Bone marrow smear: 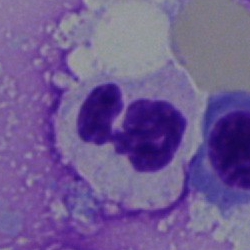
Morphology consistent with a polymorphonuclear neutrophil.